Bone marrow aspirate smear — 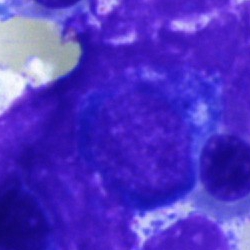

Classification = nucleated red cell.